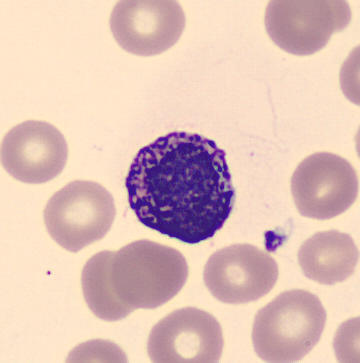

Peripheral blood smear · automated cell imaging (CellaVision DM96).
Morphology consistent with a basophil.